Bone marrow aspirate smear — 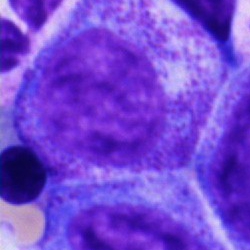
The morphological class is progranulocyte.